Bone marrow smear; May-Grünwald-Giemsa/Pappenheim stain — 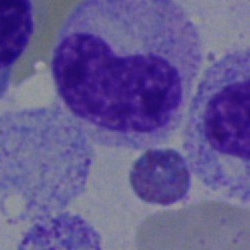Cell type — band neutrophil.